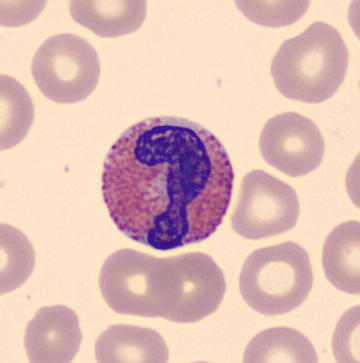
Specimen: peripheral blood film.
Cell type: eosinophil.
Lineage: myeloid.